Bone marrow smear — 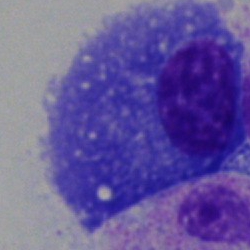 Morphological class — plasma cell.